Bone marrow smear
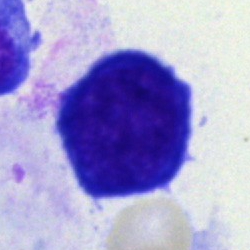Classification — unidentifiable cell.